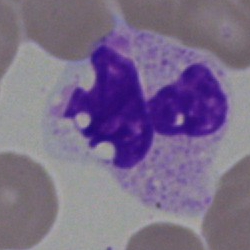 Specimen: bone marrow smear.
Cell type: polymorphonuclear neutrophil.
Lineage: myeloid.